Bone marrow aspirate smear; 40× objective, oil immersion; single-cell crop — 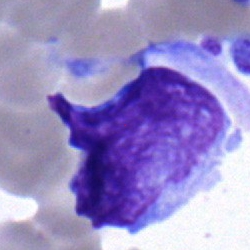 The cell shown is a blast.